Bone marrow smear: 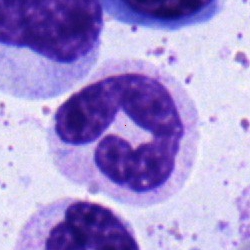 A segmented neutrophil.